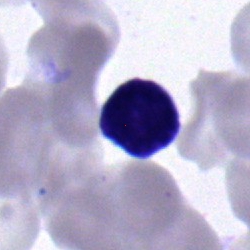Specimen: bone marrow smear.
Classification: lymphocyte.
Lineage: lymphoid.